Bone marrow smear. Field centered on one cell. 250 by 250 pixels
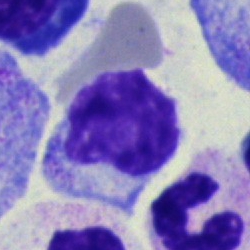 Q: What is shown here?
A: It is a lymphocyte.